250 by 250 pixels; bone marrow smear: 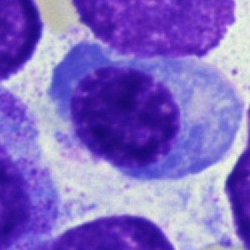 Specimen: bone marrow smear.
Classification: normoblast.